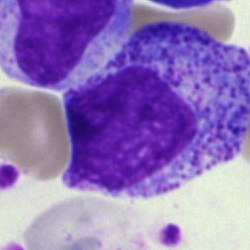{"cell_type": "myelocyte", "lineage": "myeloid"}